Cell of interest centered in the field · bone marrow aspirate smear · brightfield microscopy, 40× oil immersion
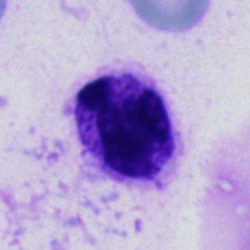Morphology → segmented neutrophil.